Bone marrow smear:
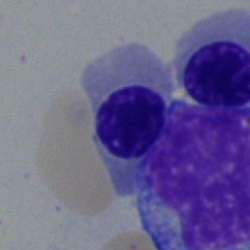
Cell type = erythroblast.